Bone marrow aspirate smear:
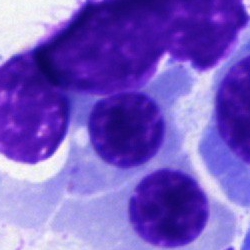 Specimen: bone marrow smear.
Morphological class: nucleated red cell.
Lineage: erythroid.